250×250 px · Pappenheim-stained · bone marrow smear: 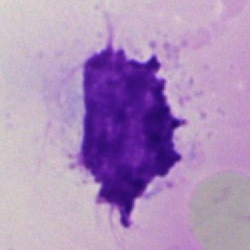

Morphology consistent with an artifact.